Peripheral blood smear; cell of interest centered in the field — 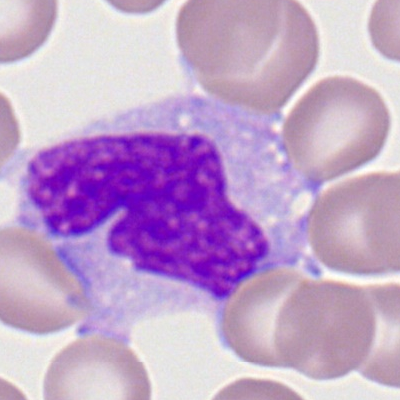 Q: What type of cell is this?
A: Monocyte.